Bone marrow aspirate smear
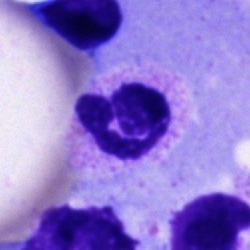
Showing a neutrophil (segmented).